Peripheral blood smear.
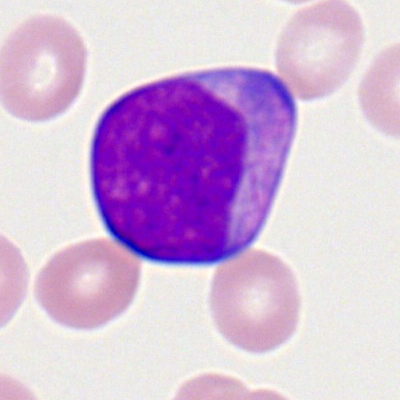Q: What is shown here?
A: Myeloblast.